May-Grünwald-Giemsa stain; bone marrow smear — 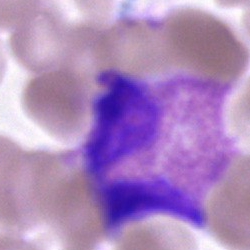 The cell shown is an eosinophilic granulocyte.